Bone marrow aspirate smear — 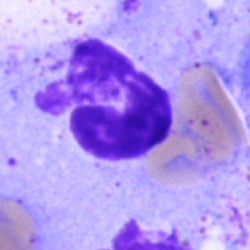Q: What is shown here?
A: This is an artifact.